Brightfield microscopy, 40× oil immersion; 250×250; bone marrow aspirate smear.
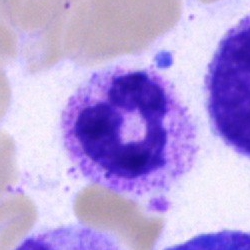 Morphological class — neutrophil (segmented).